Bone marrow aspirate smear: 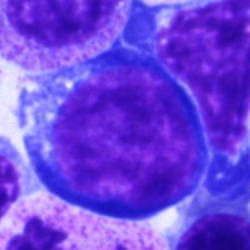

Impression — pronormoblast.